Bone marrow aspirate smear.
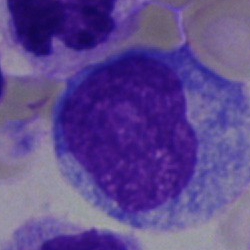
Impression → promyelocyte.